May-Grünwald-Giemsa stain; bone marrow aspirate smear; 250 by 250 pixels.
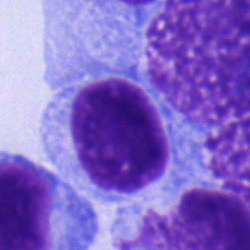Cell at the center identified as a lymphocyte.